Peripheral blood film.
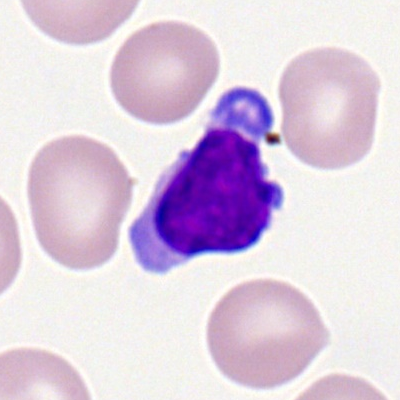 The morphological class is typical lymphocyte.